Bone marrow smear:
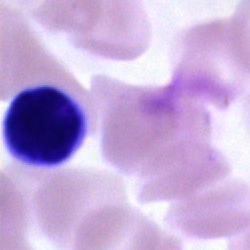Impression — lymphocyte.